Brightfield microscopy, 40× oil immersion · bone marrow smear.
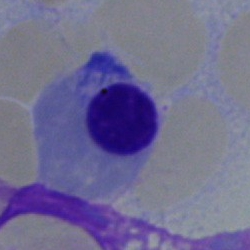Cell: nucleated red cell.